Bone marrow aspirate smear
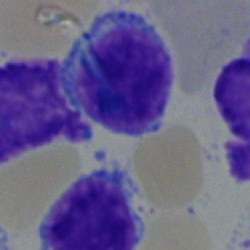
Q: What is shown here?
A: It is a lymphocyte.